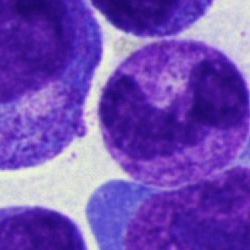Cell type = band neutrophil.